Cropped around one cell · bone marrow aspirate smear.
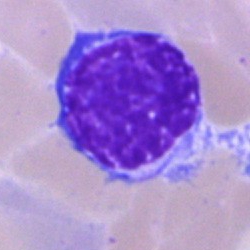

Morphological class: erythroblast.